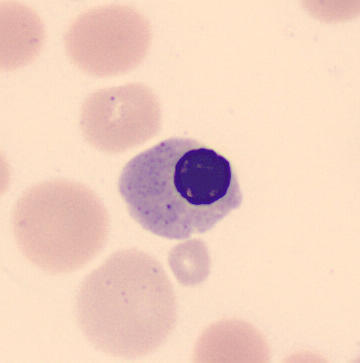
Morphology → erythroblast.
May Grünwald-Giemsa stain · imaged on a CellaVision DM96 analyser · peripheral blood film.